Bone marrow smear · 40× oil immersion · 250×250 px: 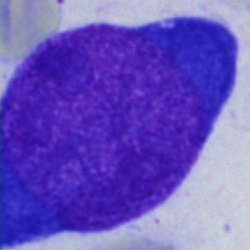 The cell shown is a proerythroblast.